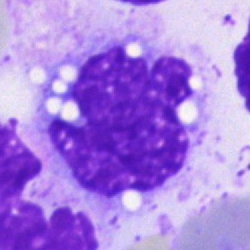Cell type: monocyte.